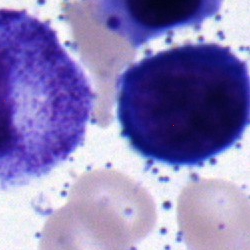Morphological class — pronormoblast.